Peripheral blood film; field centered on one cell
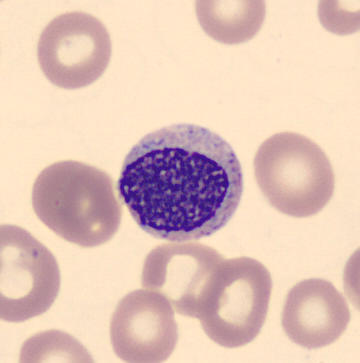The classification is myelocyte.